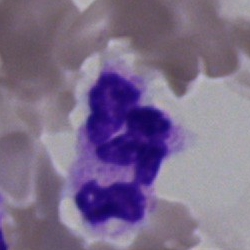A segmented neutrophil.